Brightfield microscopy, 40× oil immersion. 250 by 250 pixels. Bone marrow aspirate smear — 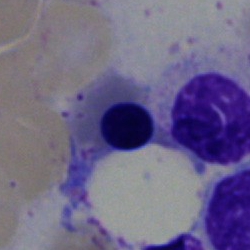Classification — nucleated red blood cell.